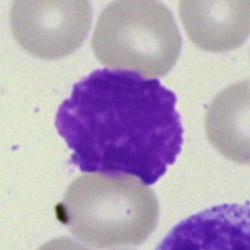

Bone marrow aspirate smear, cell at the center — artefact.